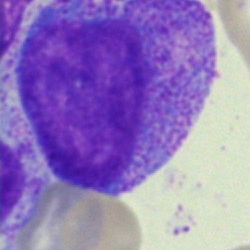

Single-cell crop from a bone marrow smear: promyelocyte.